Bone marrow smear. Cell of interest centered in the field:
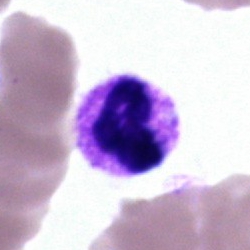Specimen: bone marrow aspirate smear.
Classification: segmented neutrophil.
Lineage: myeloid.